Bone marrow smear.
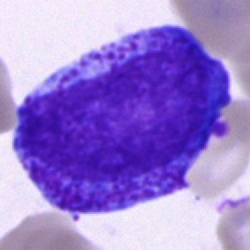Specimen: bone marrow aspirate smear.
Classification: progranulocyte.